Bone marrow aspirate smear. May-Grünwald-Giemsa stain:
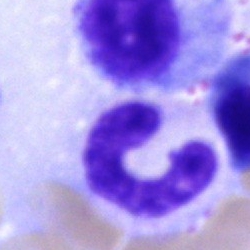 Q: Identify the cell.
A: A neutrophil (band).